Bone marrow smear
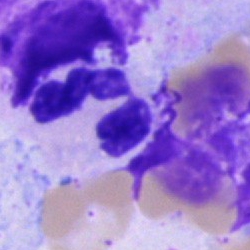{"cell_type": "segmented neutrophil"}